May-Grünwald-Giemsa stain. Bone marrow aspirate smear:
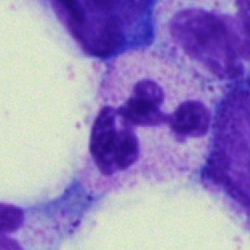

Classification: neutrophil (segmented).